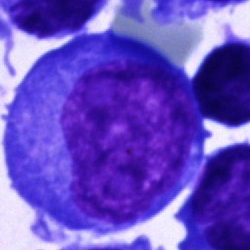
Q: Which cell type is shown here?
A: A blast.